Peripheral blood smear
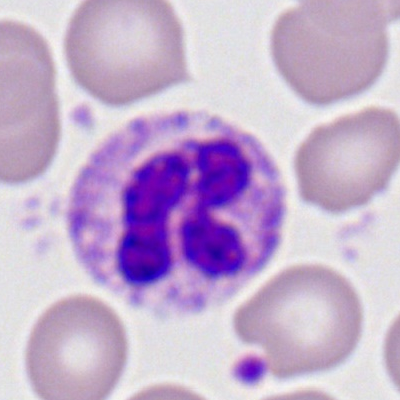Cell at the center identified as a neutrophil (segmented).